Bone marrow aspirate smear
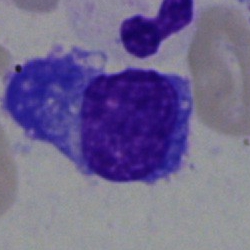This is a plasma cell.